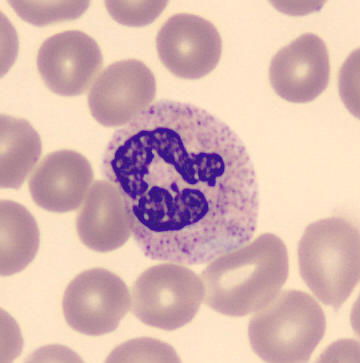
Acquisition: Peripheral blood smear; single-cell crop. The cell shown is a segmented neutrophil.